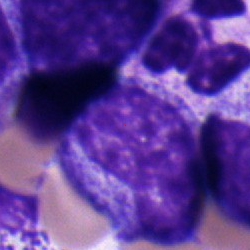 Morphology — metamyelocyte.